Pappenheim-stained. Bone marrow smear
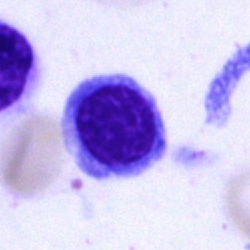 Impression — lymphocyte.